40× objective, oil immersion. Cropped around one cell. Bone marrow smear.
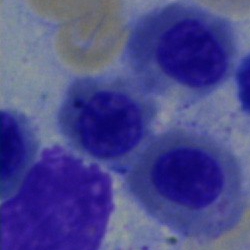

Morphological class = erythroblast.